Bone marrow smear. Brightfield, 40× oil-immersion objective. May-Grünwald-Giemsa/Pappenheim stain:
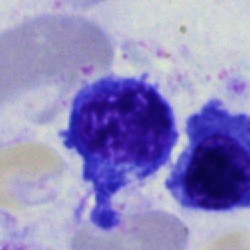
Impression — nucleated red blood cell.